Bone marrow aspirate smear: 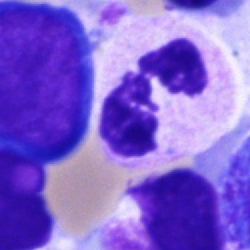

A segmented neutrophil.